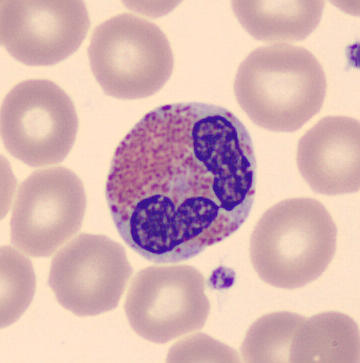Acquisition: Peripheral blood smear. Q: What is the morphological classification of this cell?
A: It is an eosinophil.